Bone marrow smear — 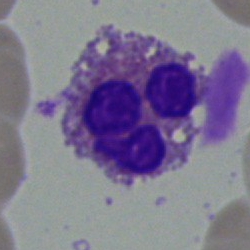Morphology — eosinophilic granulocyte.